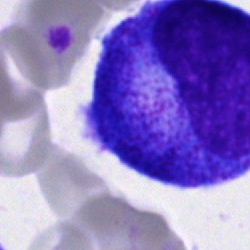
Classification: progranulocyte.